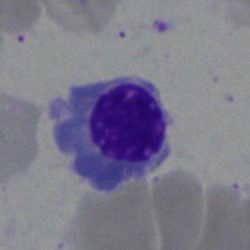 Bone marrow smear showing a nucleated red blood cell.